Peripheral blood smear — 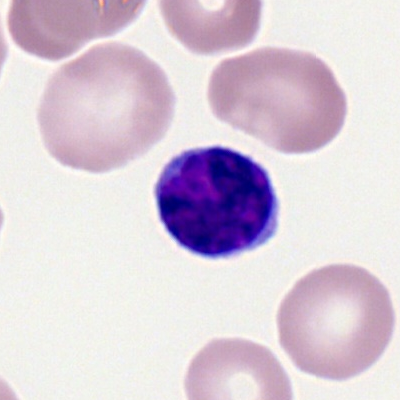A typical lymphocyte.